Bone marrow smear
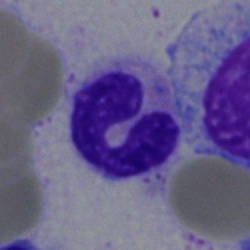 A neutrophil (segmented).